Cropped around one cell. Bone marrow smear — 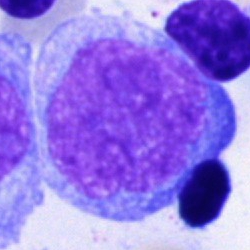Showing a blast cell.